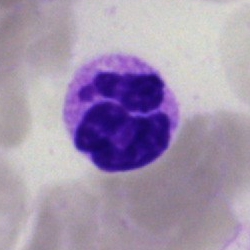 Q: Which cell type is shown here?
A: Polymorphonuclear neutrophil.